Bone marrow aspirate smear; cropped around one cell
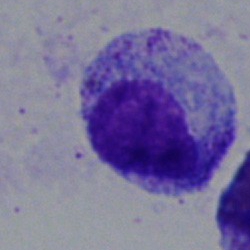
The cell shown is a promyelocyte.